May-Grünwald-Giemsa stain. 40× oil immersion. Bone marrow aspirate smear:
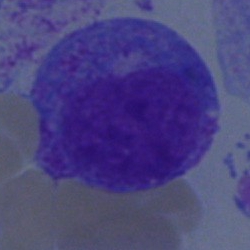Cell at the center identified as a promyelocyte.